40× objective, oil immersion · MGG-stained · bone marrow aspirate smear:
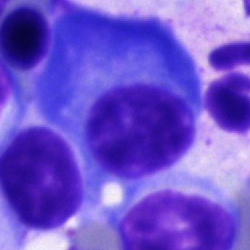
This is a plasmacyte.